Bone marrow aspirate smear: 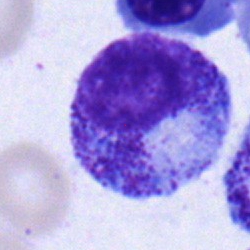
Myelocyte.